250 by 250 pixels; bone marrow smear; May-Grünwald-Giemsa stain: 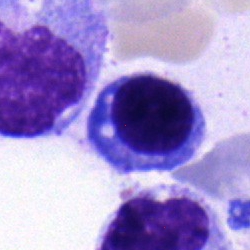
Morphological class — erythroblast.